250 by 250 pixels; single-cell crop; bone marrow aspirate smear.
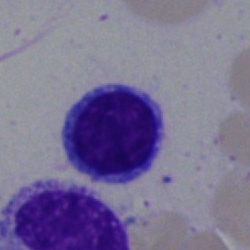

Impression — lymphocyte.